Peripheral blood film. Brightfield, 100× oil-immersion objective:
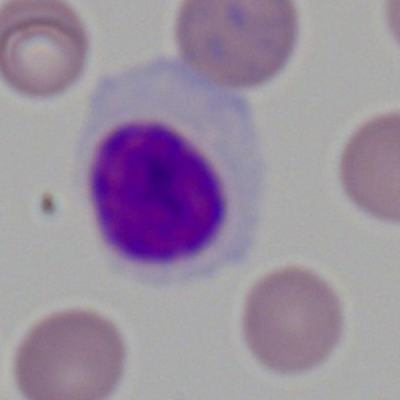

Specimen: peripheral blood smear.
Cell type: typical lymphocyte.
Lineage: lymphoid.